Single-cell crop; 40× objective, oil immersion; bone marrow smear:
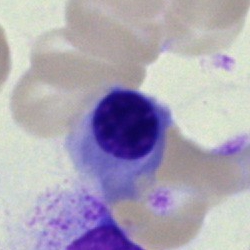

{"cell_type": "nucleated red blood cell"}